Peripheral blood smear · MGG-stained
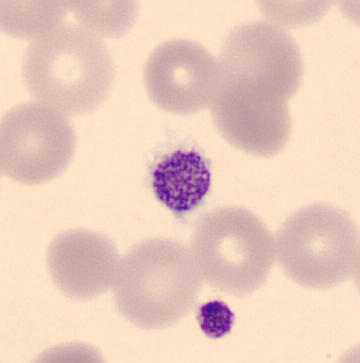

Thrombocyte.